Peripheral blood smear:
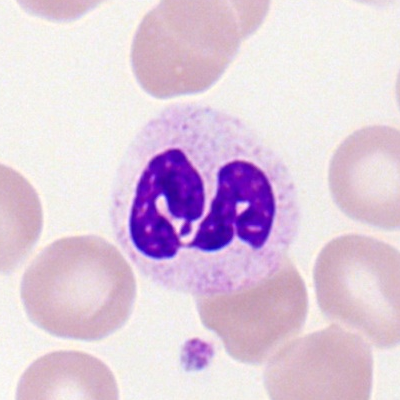
Showing a segmented neutrophil.